May-Grünwald-Giemsa/Pappenheim stain. Bone marrow smear
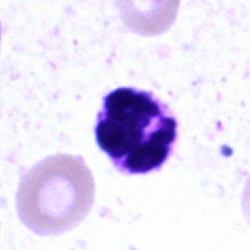Q: What is the morphological classification of this cell?
A: Polymorphonuclear neutrophil.